Bone marrow smear · cell of interest centered in the field: 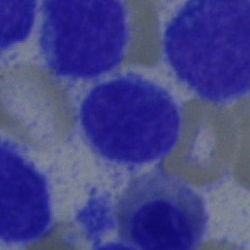 The cell shown is a lymphocyte.